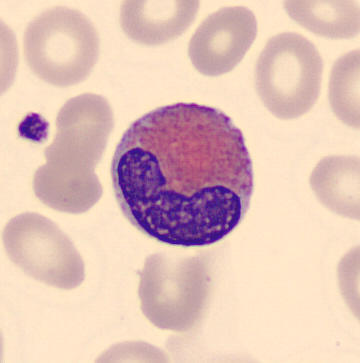
Peripheral blood film. Cell: eosinophilic granulocyte.